Bone marrow aspirate smear.
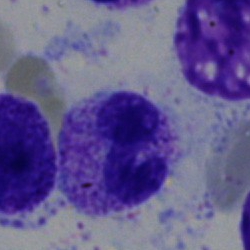
Classification = neutrophil (segmented).